Bone marrow smear
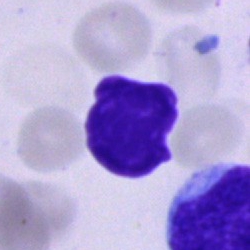
Impression — artefact.